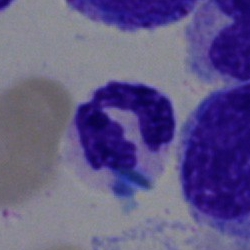

Cell type: polymorphonuclear neutrophil.